Field centered on one cell. Bone marrow smear: 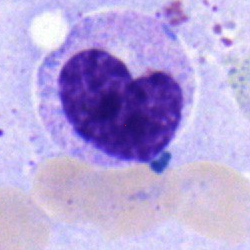

The cell shown is a metamyelocyte.